Field centered on one cell; bone marrow aspirate smear; MGG-stained — 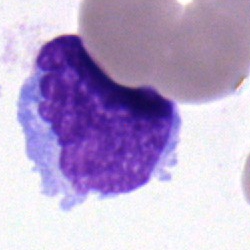

Lymphocyte.